Bone marrow smear. MGG-stained.
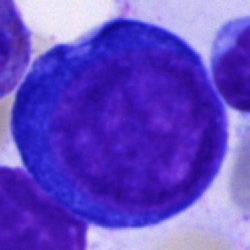 The cell shown is a pronormoblast.